Pappenheim-stained; 250 by 250 pixels; bone marrow smear — 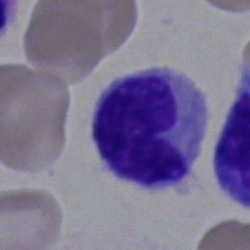Morphology → band-form neutrophil.